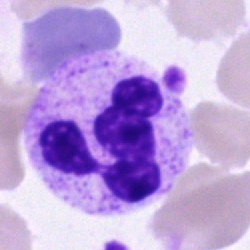

The cell shown is a segmented neutrophil.